Bone marrow aspirate smear. May-Grünwald-Giemsa/Pappenheim stain
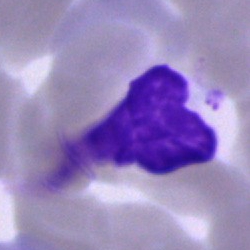 Cell — artefact.